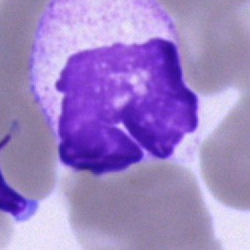

Impression — unidentifiable cell.